Bone marrow smear · cropped around one cell · 250×250:
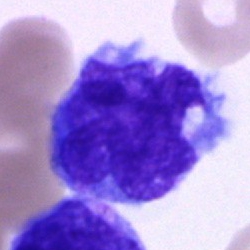
Showing a monocyte.